Bone marrow aspirate smear: 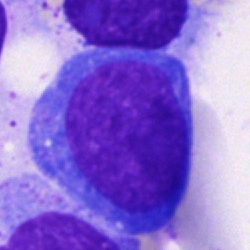
Cell type = blast.